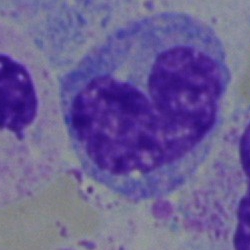
Cell = monocyte.